400×400 · peripheral blood film: 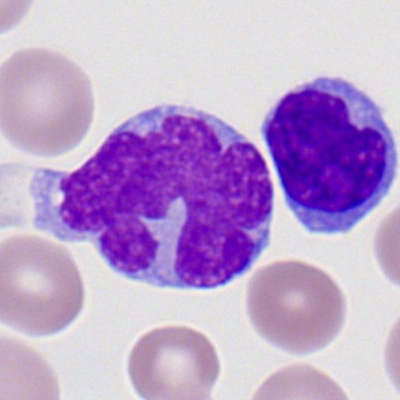Cell type — monocyte.